250×250 px · bone marrow aspirate smear · May-Grünwald-Giemsa stain.
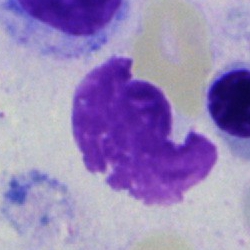Cell at the center identified as an artefact.